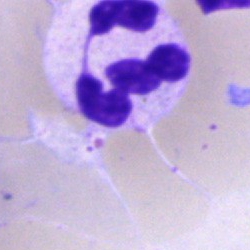{"cell_type": "neutrophil (segmented)", "lineage": "myeloid"}